MGG-stained · bone marrow aspirate smear · 40× objective, oil immersion
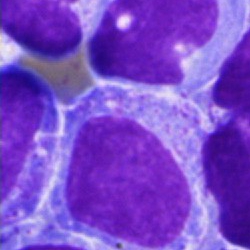
{"cell_type": "blast"}